Bone marrow aspirate smear: 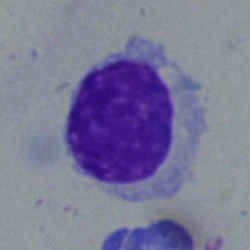Cell — lymphocyte.